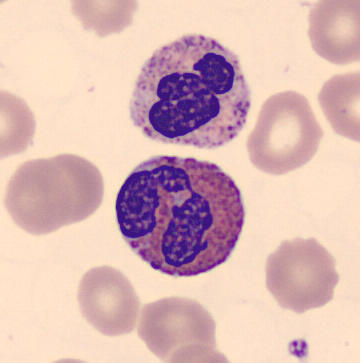{"cell_type": "eosinophilic granulocyte"} Image: Peripheral blood smear.